Bone marrow aspirate smear:
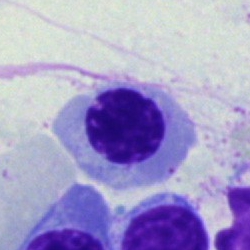
This is a normoblast.